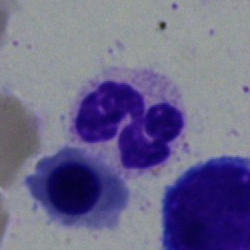{"cell_type": "neutrophil (segmented)", "lineage": "myeloid"}